Bone marrow aspirate smear
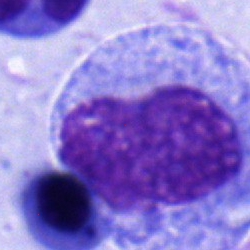

Cell type: progranulocyte.